Brightfield, 40× oil-immersion objective. Field centered on one cell. Bone marrow aspirate smear: 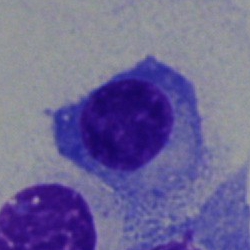Specimen: bone marrow smear.
Cell type: plasmacyte.
Lineage: lymphoid.